Bone marrow smear · field centered on one cell — 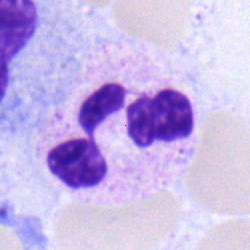

The cell shown is a polymorphonuclear neutrophil.